Bone marrow aspirate smear — 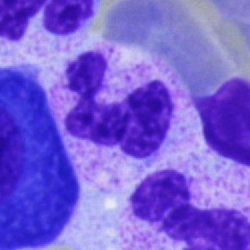

The cell shown is a polymorphonuclear neutrophil.